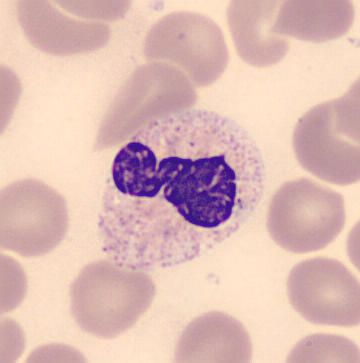 A segmented neutrophil on a peripheral blood smear.